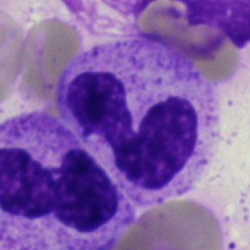Q: What cell is this?
A: Segmented neutrophil.